Bone marrow smear · 250 by 250 pixels:
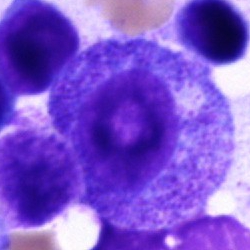 Impression — progranulocyte.